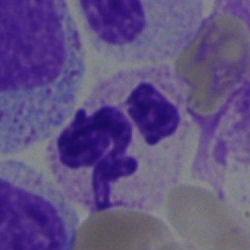Cell at the center identified as a polymorphonuclear neutrophil.